Bone marrow smear — 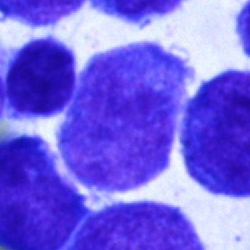Specimen: bone marrow smear.
Morphological class: blast.